Peripheral blood smear.
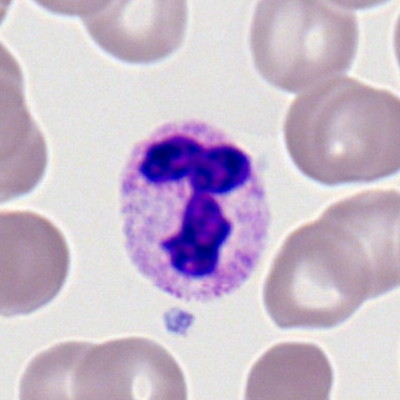Segmented neutrophil.